Cell of interest centered in the field · bone marrow aspirate smear · image size 250×250: 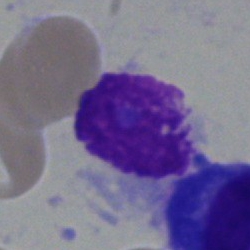 This is an artifact.